Bone marrow aspirate smear: 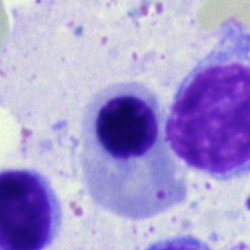 The classification is normoblast.